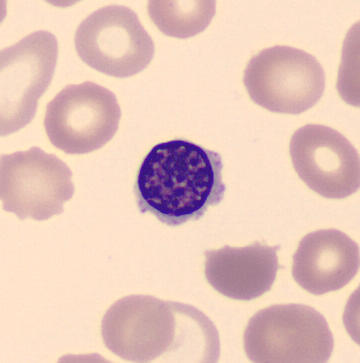
Classification — nucleated red blood cell.

Peripheral blood smear.